Cropped around one cell. Bone marrow smear: 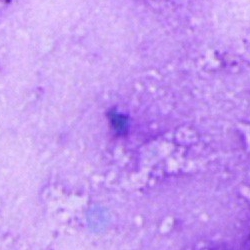 The cell shown is an artifact.